Peripheral blood smear
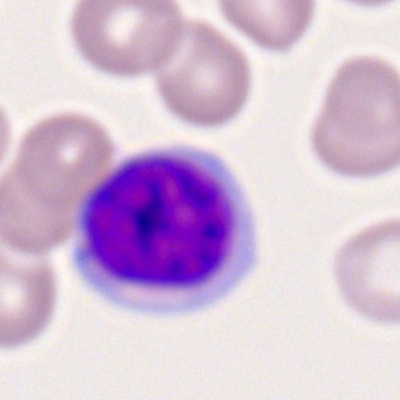

A lymphocyte.